Peripheral blood film · 360×363 px:
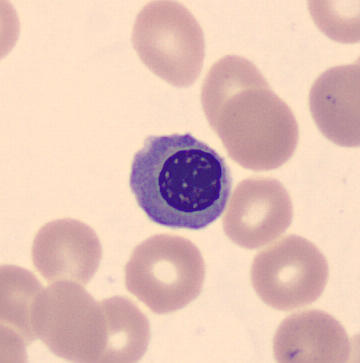
Morphological class: nucleated red cell.